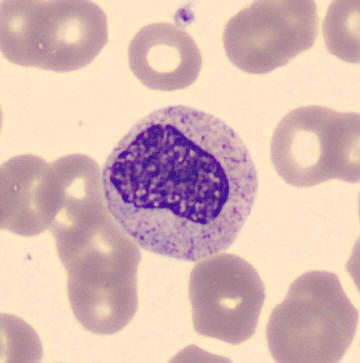 The cell is myelocyte.